Bone marrow smear. 40× objective, oil immersion. 250×250:
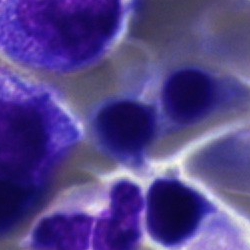This is a nucleated red blood cell.